Peripheral blood smear. Cell of interest centered in the field.
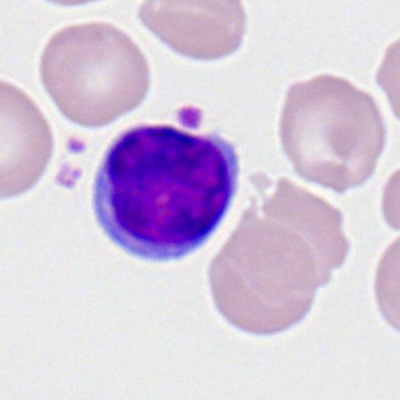Impression → lymphocyte.